Bone marrow aspirate smear · 250×250 px — 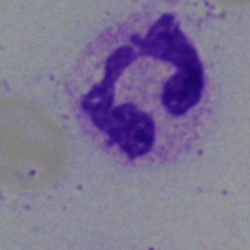Q: What is the morphological classification of this cell?
A: This is a polymorphonuclear neutrophil.